Bone marrow smear
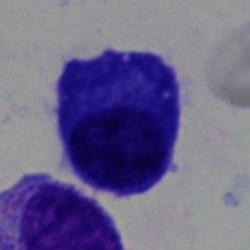Classification = plasmacyte.